Bone marrow aspirate smear — 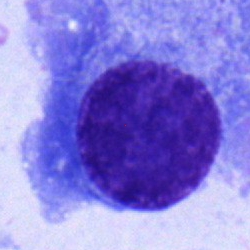

Cell type = plasmacyte.